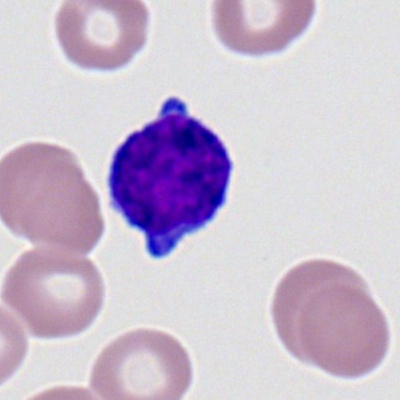Morphology → typical lymphocyte.